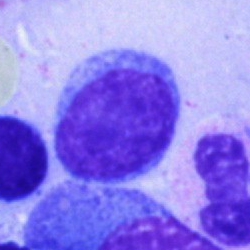 Single-cell crop from a bone marrow smear: lymphocyte.